Bone marrow smear — 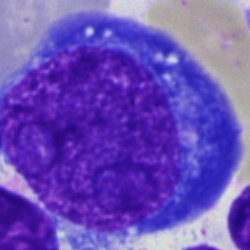

The cell shown is a proerythroblast.